Brightfield microscopy, 40× oil immersion · bone marrow smear · May-Grünwald-Giemsa/Pappenheim stain — 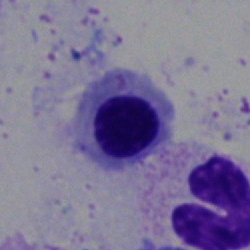

Q: What is the morphological classification of this cell?
A: This is a nucleated red cell.